Bone marrow aspirate smear. 40× objective, oil immersion:
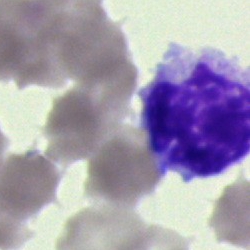

Specimen: bone marrow aspirate smear.
Classification: artifact.